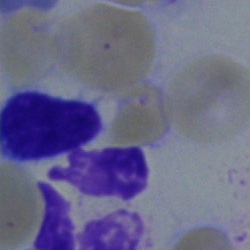 {"cell_type": "neutrophil (segmented)"}